Cell of interest centered in the field · bone marrow aspirate smear
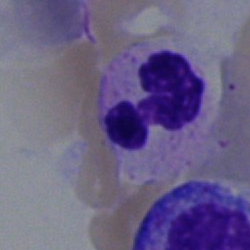 Classification — neutrophil (segmented).